Bone marrow aspirate smear
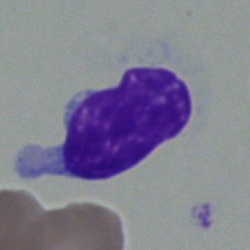

Q: What type of cell is this?
A: A lymphocyte.